Bone marrow aspirate smear · 250×250:
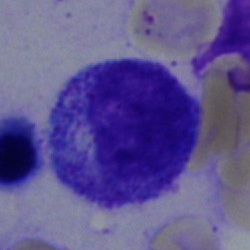
Classification: myelocyte.